Field centered on one cell; bone marrow smear — 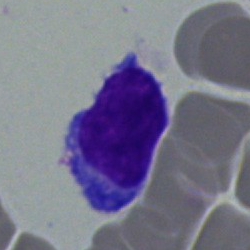 Q: What is the morphological classification of this cell?
A: A lymphocyte.